Bone marrow smear.
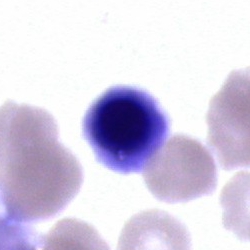
Q: What cell is this?
A: It is a nucleated red cell.